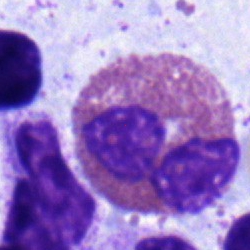
The cell type is eosinophil.